Peripheral blood smear.
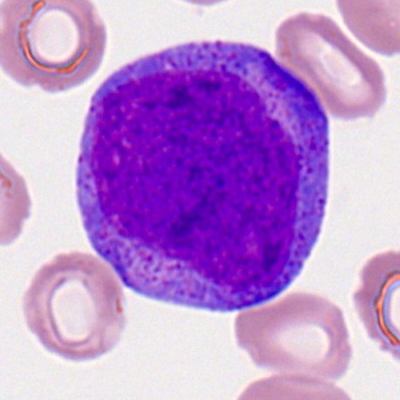
Specimen: peripheral blood smear.
Morphological class: myeloid blast.
Lineage: myeloid.